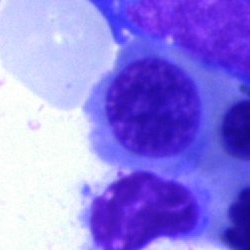Classification = nucleated red blood cell.